Bone marrow smear — 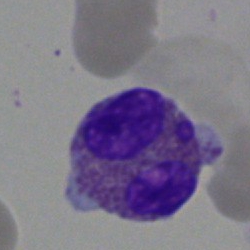{"cell_type": "eosinophilic granulocyte", "lineage": "myeloid"}